Peripheral blood film:
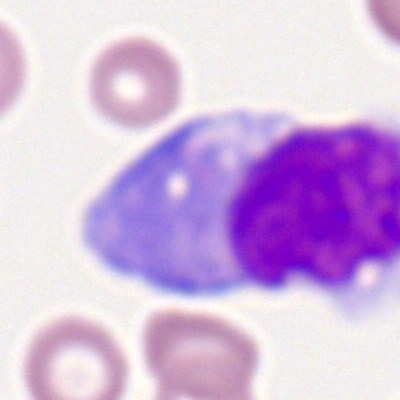
This is a monocyte.